Romanowsky-stained. Peripheral blood smear — 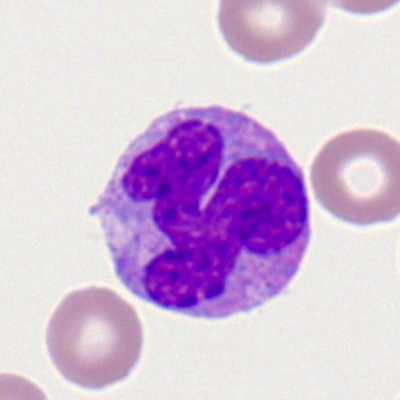 Q: What is shown here?
A: Monocyte.